Bone marrow smear. May-Grünwald-Giemsa/Pappenheim stain.
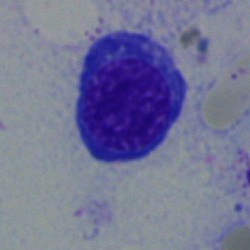Morphology → lymphocyte.